M8 digital microscope (Precipoint), 100× oil immersion; peripheral blood smear; image size 400×400:
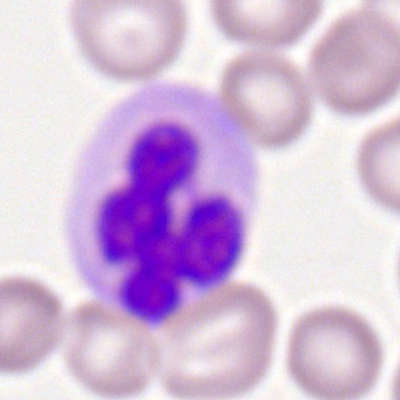
Cell at the center identified as a monocyte.